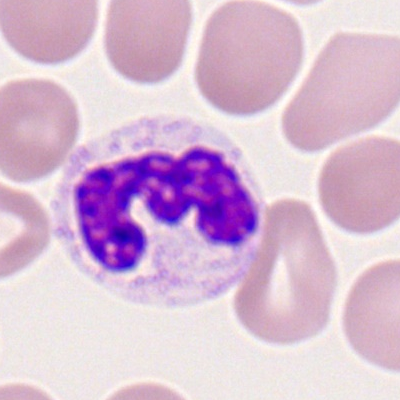Impression — neutrophil (segmented).